Bone marrow smear. 250×250
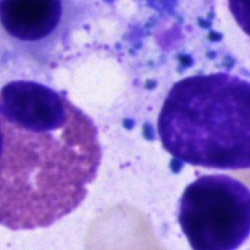Cell: eosinophil.